Bone marrow aspirate smear — 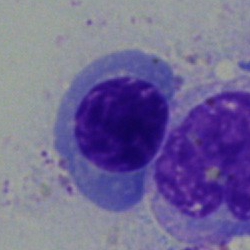Morphology — erythroblast.